Bone marrow aspirate smear — 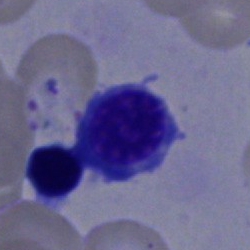Morphology → nucleated red blood cell.